Bone marrow smear — 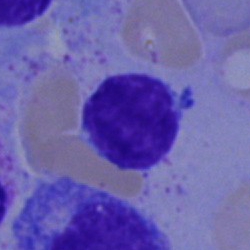
Impression — lymphocyte.